Bone marrow smear · cropped around one cell · Pappenheim-stained
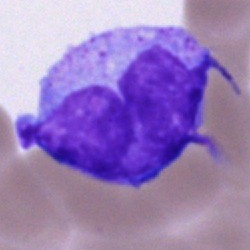 Morphological class: monocyte.